Bone marrow smear
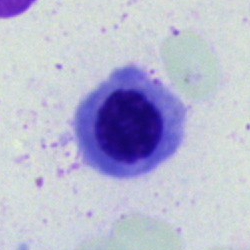

Nucleated red blood cell.